Bone marrow smear:
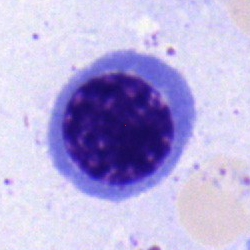 Morphological class = erythroblast.